Bone marrow smear
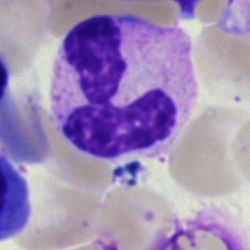

Q: Identify the cell.
A: A polymorphonuclear neutrophil.